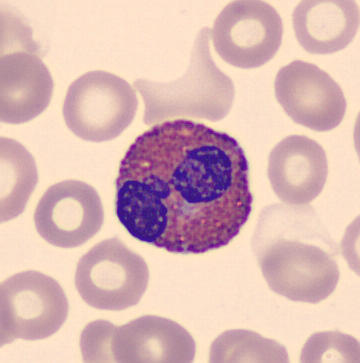

Q: Which cell type is shown here?
A: Eosinophil.

Preparation: 360×363. Peripheral blood smear.